Bone marrow aspirate smear: 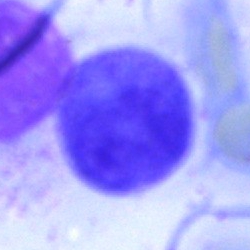 Morphology consistent with an unidentifiable cell.